Image size 250×250. Bone marrow aspirate smear:
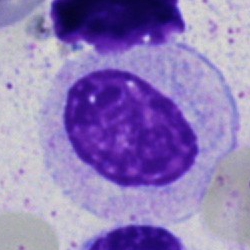Morphological class — myelocyte.